Bone marrow aspirate smear — 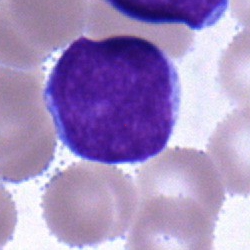 The cell shown is a blast.